Bone marrow aspirate smear
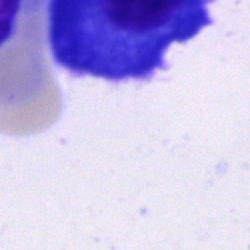Plasma cell.